Bone marrow aspirate smear
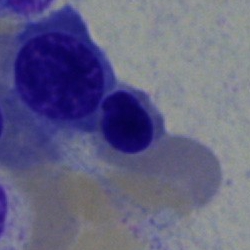

Specimen: bone marrow aspirate smear.
Cell type: erythroblast.
Lineage: erythroid.